250 by 250 pixels · brightfield microscopy, 40× oil immersion · bone marrow smear: 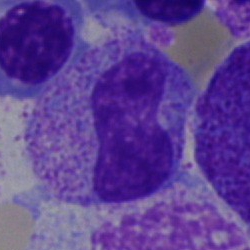
Morphology consistent with a band neutrophil.